400×400 px; peripheral blood smear.
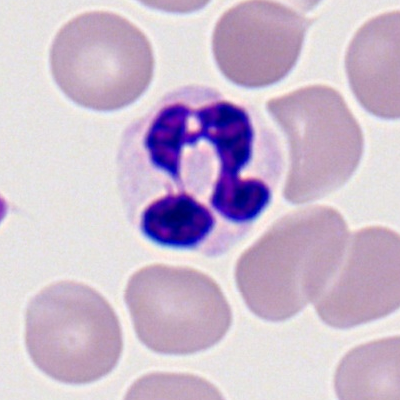 Cell type: polymorphonuclear neutrophil.